40× oil immersion · bone marrow smear — 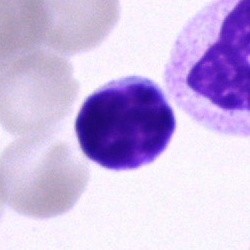The cell type is lymphocyte.